May-Grünwald-Giemsa/Pappenheim stain · 40× oil immersion · bone marrow smear — 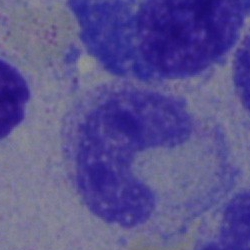
Specimen: bone marrow aspirate smear.
Morphological class: band-form neutrophil.
Lineage: myeloid.